MGG-stained · bone marrow smear
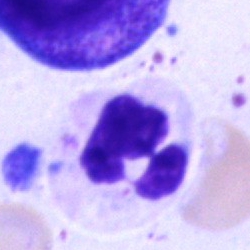Polymorphonuclear neutrophil.